Bone marrow smear: 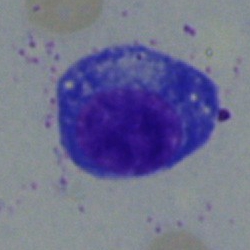

Morphological class: plasma cell.